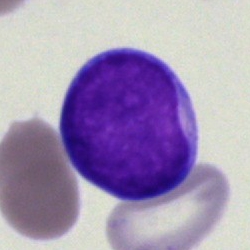
A blast cell.